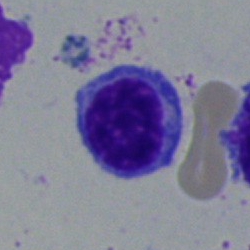

Specimen: bone marrow smear.
Cell: lymphocyte.